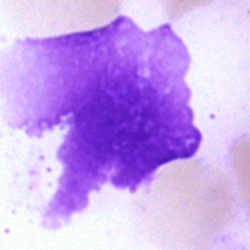

Q: What is shown here?
A: It is an artifact.